Bone marrow aspirate smear:
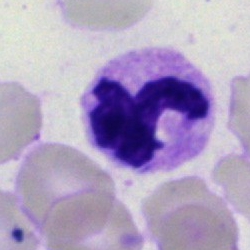

Showing a neutrophil (segmented).